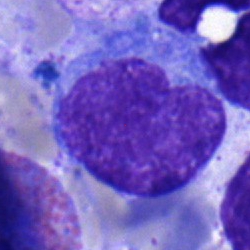
Cell at the center identified as a blast.